Bone marrow smear; field centered on one cell: 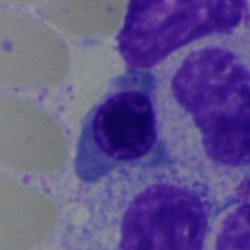

Specimen: bone marrow aspirate smear.
Cell type: normoblast.
Lineage: erythroid.